Peripheral blood film.
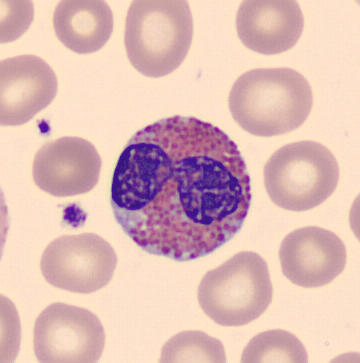
Q: What is this?
A: It is an eosinophil.